May-Grünwald-Giemsa/Pappenheim stain · bone marrow aspirate smear · 250 by 250 pixels: 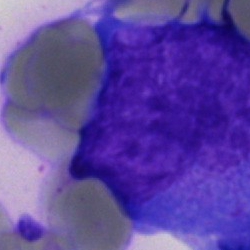

Q: What type of cell is this?
A: Progranulocyte.